Bone marrow aspirate smear. Brightfield, 40× oil-immersion objective. Cell of interest centered in the field:
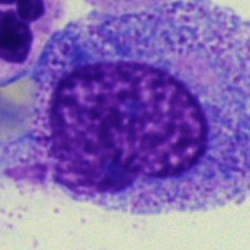
Q: What type of cell is this?
A: A progranulocyte.